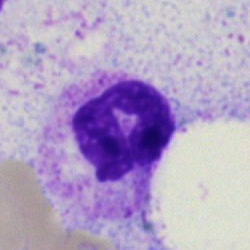Showing a polymorphonuclear neutrophil.